Peripheral blood film
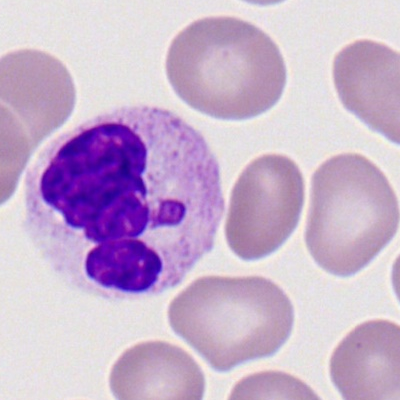
Q: What type of cell is this?
A: Neutrophil (segmented).